Bone marrow aspirate smear. Cell of interest centered in the field:
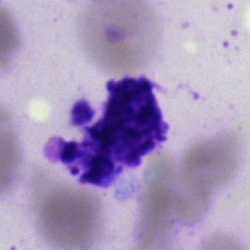 Impression → artifact.